Bone marrow smear — 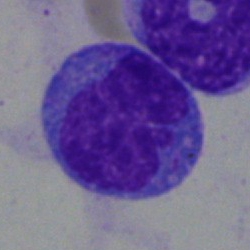 The cell is blast.